Peripheral blood film.
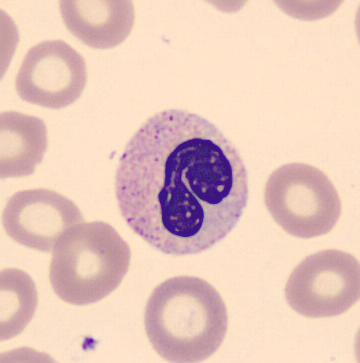
Classification — band-form neutrophil.